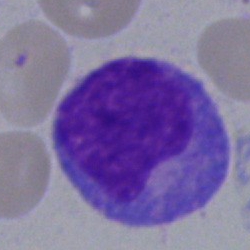

A promyelocyte.